Bone marrow aspirate smear:
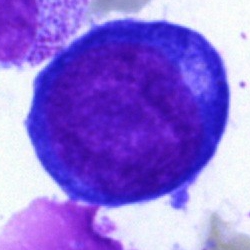Morphological class: proerythroblast.